May-Grünwald-Giemsa stain · bone marrow smear: 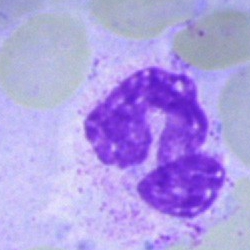

A segmented neutrophil.